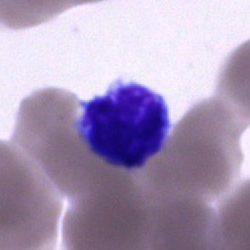Cell: lymphocyte.